Bone marrow aspirate smear.
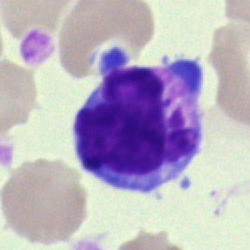Classification — lymphocyte.